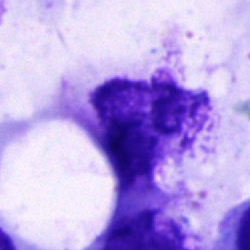

Q: What is shown here?
A: Artifact.